Bone marrow aspirate smear:
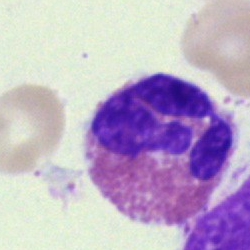Classification: eosinophil.